Bone marrow smear.
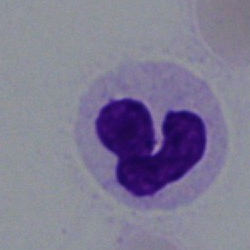
Cell at the center identified as a polymorphonuclear neutrophil.